Bone marrow smear
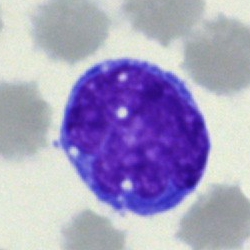
The cell shown is a monocyte.